Bone marrow aspirate smear: 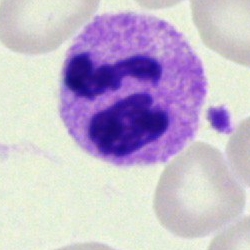Q: What is the morphological classification of this cell?
A: This is a neutrophil (segmented).